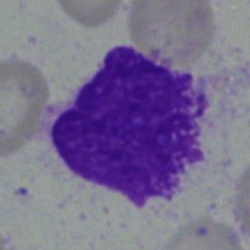Specimen: bone marrow aspirate smear.
Cell type: artefact.